May-Grünwald-Giemsa/Pappenheim stain · bone marrow smear · 40× oil immersion.
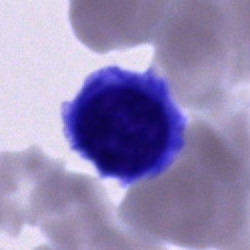 Morphology — erythroblast.